Bone marrow smear:
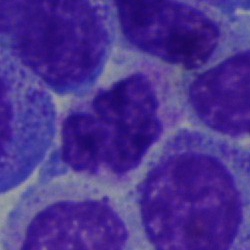
A segmented neutrophil.